250 by 250 pixels. Bone marrow smear
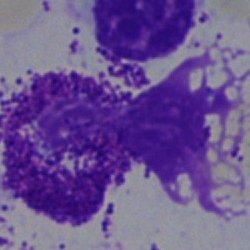
Q: What is shown here?
A: This is an artifact.